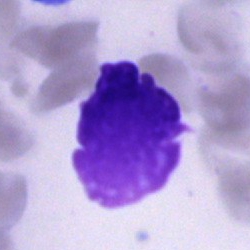Cell type: artifact.